Bone marrow smear
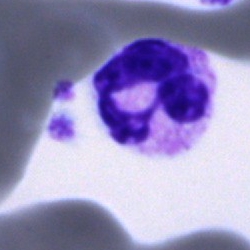
Q: What cell is this?
A: It is a polymorphonuclear neutrophil.